250 by 250 pixels · bone marrow smear — 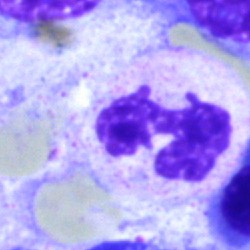
Cell at the center identified as a neutrophil (segmented).